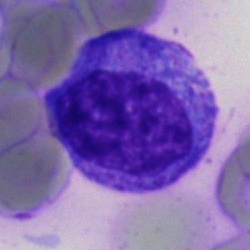Q: Which cell type is shown here?
A: A myelocyte.